Bone marrow smear; Pappenheim-stained — 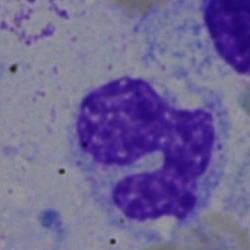Cell type = monocyte.